Bone marrow aspirate smear — 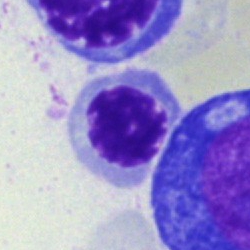

Q: What cell is this?
A: Nucleated red blood cell.